Bone marrow smear; 40× oil immersion; 250×250 px:
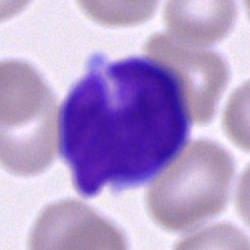 Unidentifiable cell.